Romanowsky-stained · peripheral blood film: 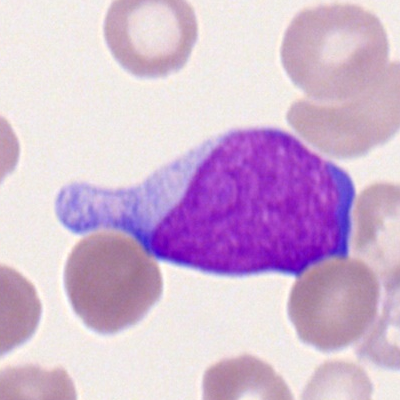

The cell is myeloblast.